Cropped around one cell · 40× oil immersion · bone marrow aspirate smear — 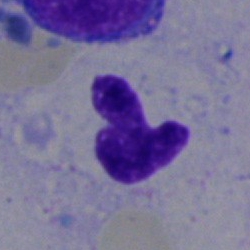

Showing a segmented neutrophil.